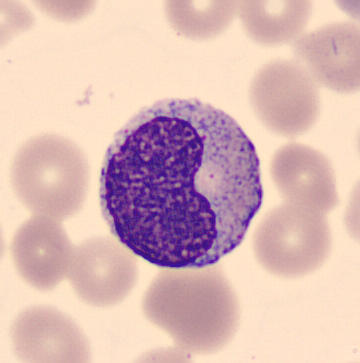 Morphology — myelocyte.
Preparation: Peripheral blood smear.